Bone marrow aspirate smear
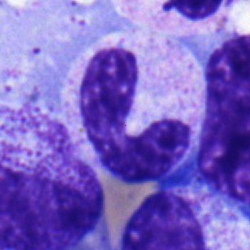
Showing a stab cell.